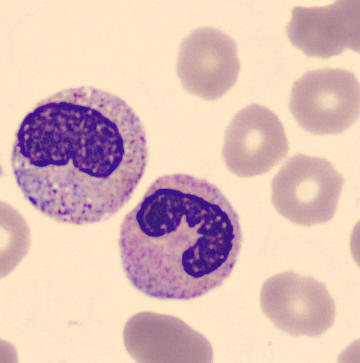
Classification: stab cell.